Cropped around one cell · bone marrow smear — 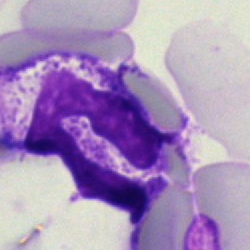Classification — polymorphonuclear neutrophil.